Cell of interest centered in the field. Peripheral blood film
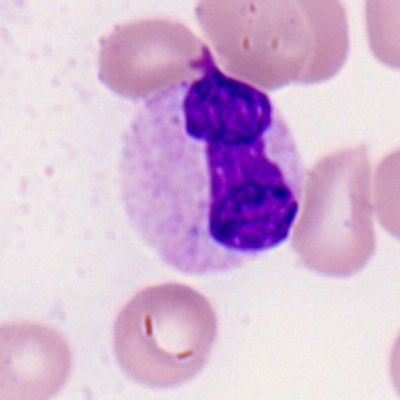

A neutrophil (segmented).